Bone marrow aspirate smear.
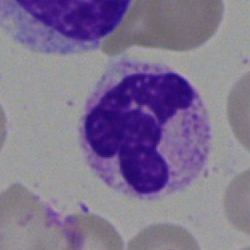This is a segmented neutrophil.